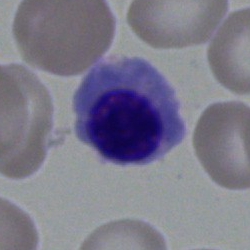 Cell — erythroblast.